Cropped around one cell · peripheral blood film.
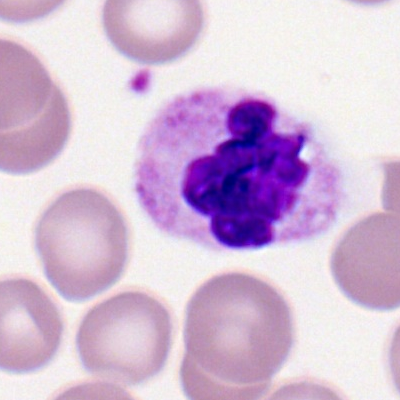Specimen: peripheral blood film.
Cell: polymorphonuclear neutrophil.